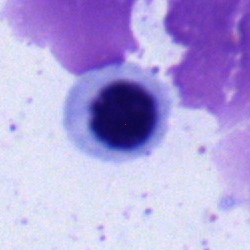
Q: What type of cell is this?
A: Nucleated red blood cell.